Bone marrow aspirate smear:
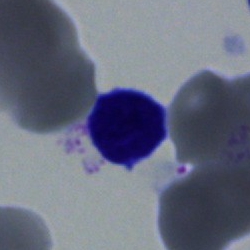

Impression — lymphocyte.